Cell of interest centered in the field. 250×250 px. Bone marrow smear
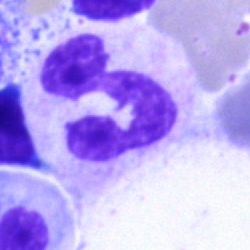 Cell at the center identified as a polymorphonuclear neutrophil.